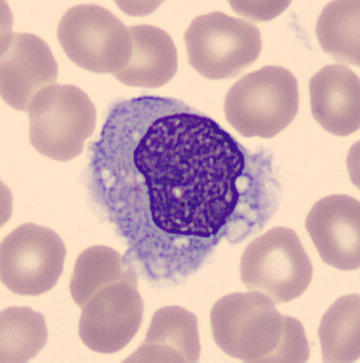Q: Which cell type is shown here?
A: A monocyte.
Peripheral blood film.